Bone marrow smear · brightfield, 40× oil-immersion objective — 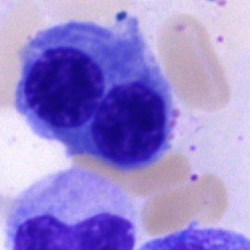
Specimen: bone marrow smear.
Cell: nucleated red cell.
Lineage: erythroid.